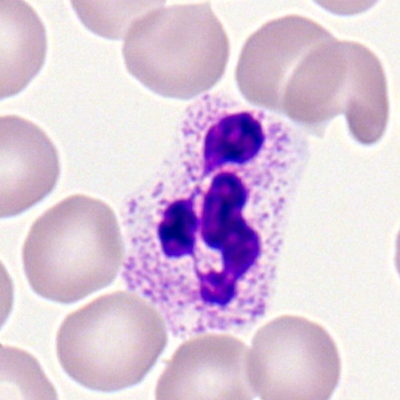

Showing a neutrophil (segmented).